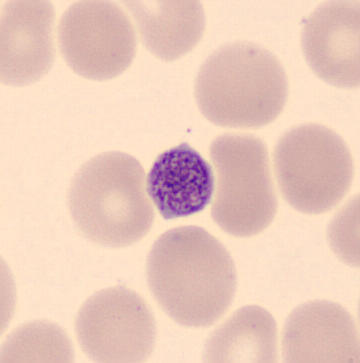 Specimen: peripheral blood film.
Cell type: thrombocyte.

360 by 363 pixels; May Grünwald-Giemsa stain.